Bone marrow smear:
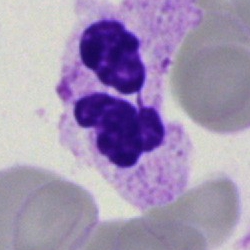The cell shown is a neutrophil (segmented).